Field centered on one cell; bone marrow aspirate smear; Pappenheim-stained:
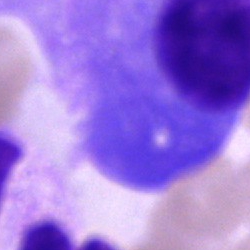 Q: What type of cell is this?
A: A plasmacyte.